Pappenheim-stained · 250 by 250 pixels · bone marrow smear: 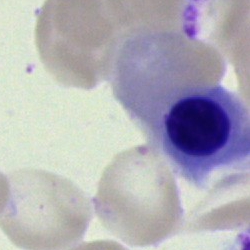

Specimen: bone marrow aspirate smear.
Morphological class: nucleated red blood cell.
Lineage: erythroid.